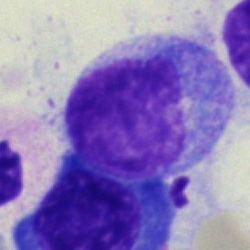

Bone marrow aspirate smear, cell at the center — promyelocyte.